Bone marrow aspirate smear — 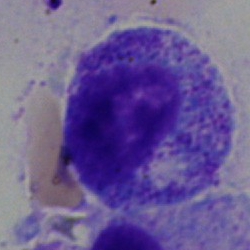

Classification: myelocyte.